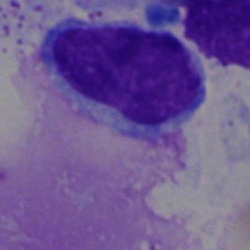
Morphological class = lymphocyte.